Brightfield microscopy, 40× oil immersion. 250 by 250 pixels. Bone marrow smear:
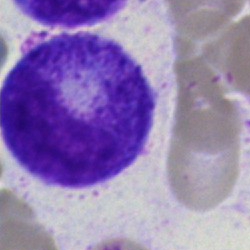

Morphology → promyelocyte.